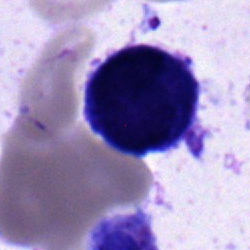

A blast.